Bone marrow aspirate smear: 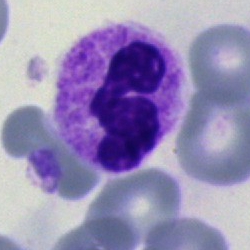 This is a segmented neutrophil.